Bone marrow smear:
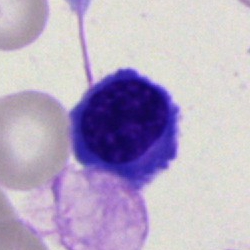
Morphology consistent with an erythroblast.